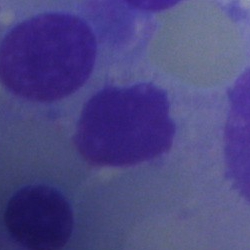

Q: What is shown here?
A: This is an artefact.